Bone marrow aspirate smear
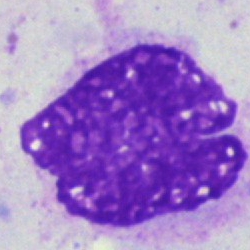

Showing an artifact.